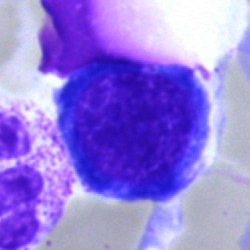

Specimen: bone marrow smear.
Cell type: erythroblast.
Lineage: erythroid.